Bone marrow smear; 250×250
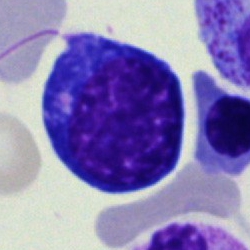 {"cell_type": "normoblast", "lineage": "erythroid"}